Bone marrow smear:
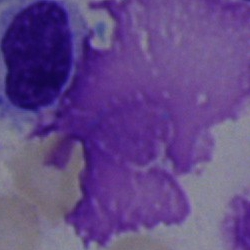The morphological class is artifact.